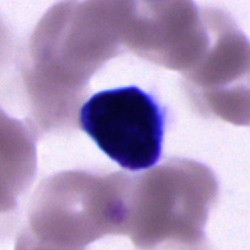

Q: What type of cell is this?
A: An unidentifiable cell.